Brightfield, 40× oil-immersion objective · May-Grünwald-Giemsa/Pappenheim stain · bone marrow aspirate smear
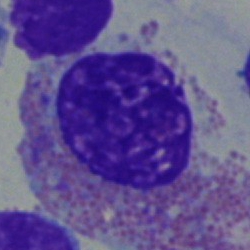This is an eosinophilic granulocyte.